Bone marrow aspirate smear:
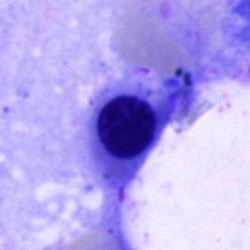Morphology — erythroblast.